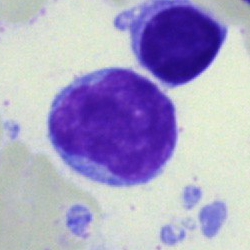

Q: What cell is this?
A: It is a lymphocyte.